Bone marrow smear:
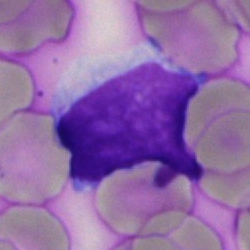The cell shown is a lymphocyte.